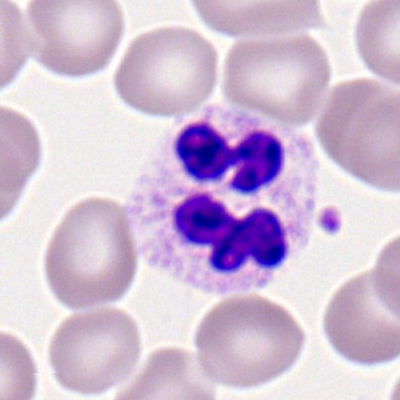

Single-cell crop from a peripheral blood smear: neutrophil (segmented).